Bone marrow smear. 250 by 250 pixels. Brightfield, 40× oil-immersion objective:
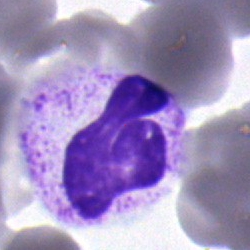

Morphology → neutrophil (segmented).